MGG-stained; bone marrow aspirate smear — 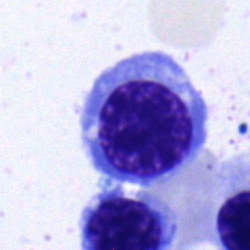 A normoblast.